Bone marrow smear:
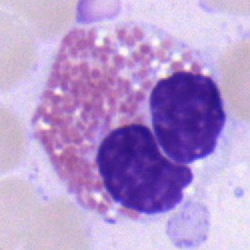 Specimen: bone marrow smear.
Classification: eosinophil.
Lineage: myeloid.